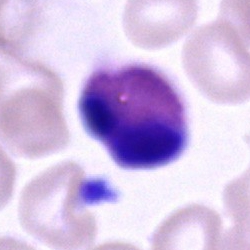

An eosinophilic granulocyte.